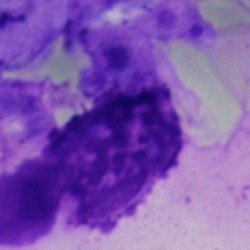

Q: What is shown here?
A: This is an artifact.